Bone marrow smear; cropped around one cell; 250×250 px
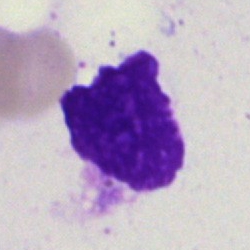

The cell shown is an artefact.